Bone marrow smear.
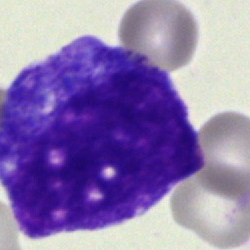
Specimen: bone marrow smear.
Classification: progranulocyte.